Bone marrow aspirate smear:
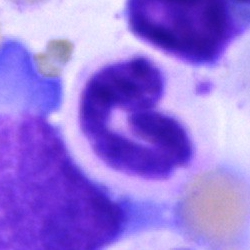Classification: neutrophil (segmented).